Bone marrow smear.
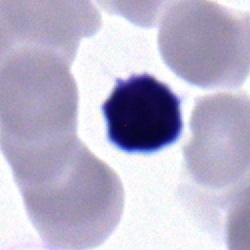
Q: What cell is this?
A: Lymphocyte.